Bone marrow aspirate smear · 250×250: 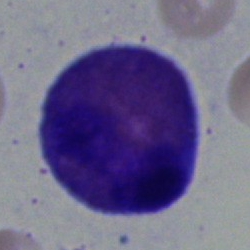

Morphology consistent with an eosinophil.